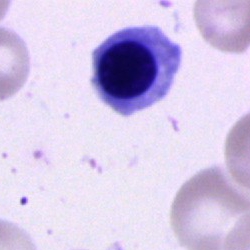
The classification is nucleated red cell.